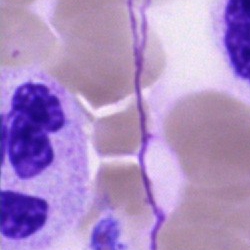
Q: What is shown here?
A: This is a neutrophil (segmented).